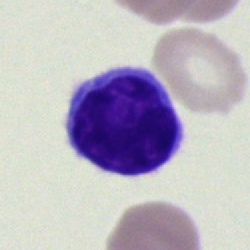 Classification — lymphocyte.